Peripheral blood film — 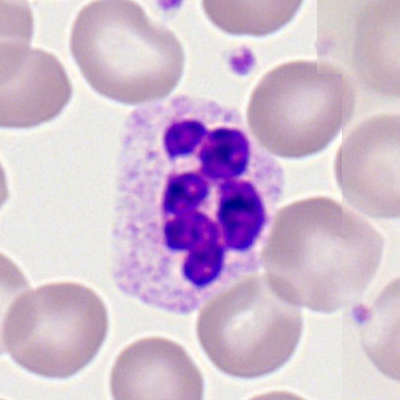

Morphology consistent with a segmented neutrophil.